Bone marrow smear: 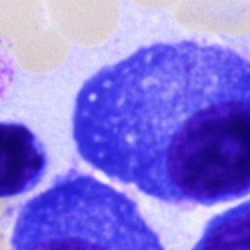
Q: Identify the cell.
A: A plasma cell.